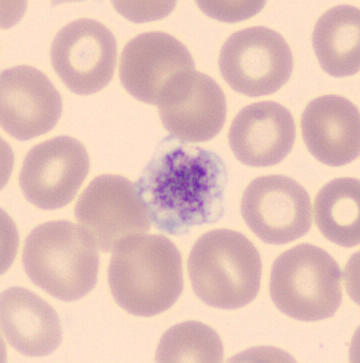

Imaged on a CellaVision DM96 analyser. Peripheral blood film.

Classification — platelet.